Cropped around one cell; bone marrow smear: 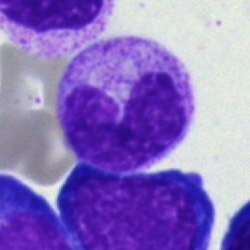This is a neutrophil (band).